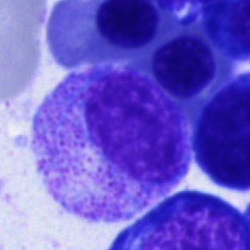

Specimen: bone marrow aspirate smear.
Cell: myelocyte.
Lineage: myeloid.